Bone marrow aspirate smear
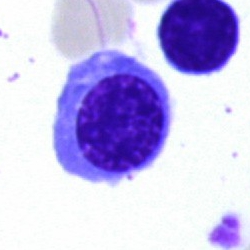
Morphology → normoblast.